Bone marrow smear.
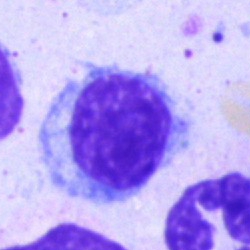
The classification is lymphocyte.